MGG-stained; bone marrow smear: 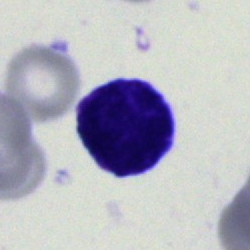Showing a blast cell.